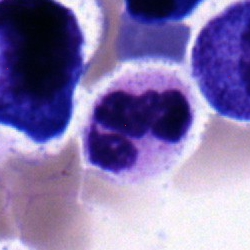

A segmented neutrophil on a bone marrow smear.